Bone marrow smear.
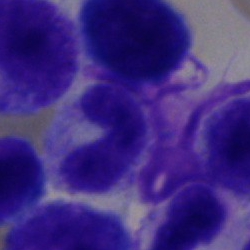 This is a band neutrophil.